Bone marrow smear — 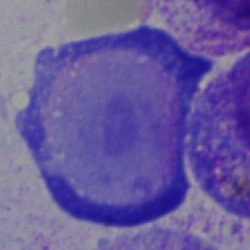Classification: artifact.